Bone marrow smear. Cropped around one cell. May-Grünwald-Giemsa/Pappenheim stain: 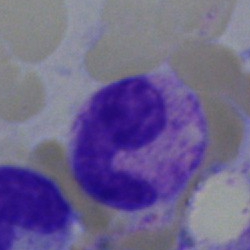

Polymorphonuclear neutrophil.